Brightfield, 40× oil-immersion objective; bone marrow smear
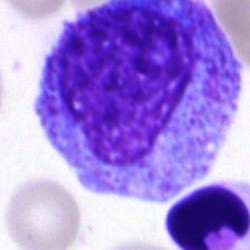

The cell shown is a promyelocyte.